Bone marrow smear
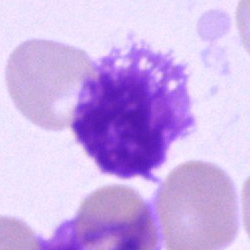
Specimen: bone marrow smear.
Cell: artefact.